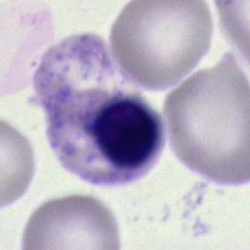
Q: What is the morphological classification of this cell?
A: This is a nucleated red blood cell.